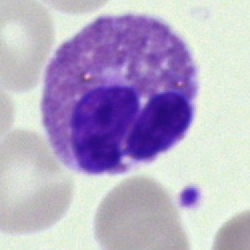
Q: What is shown here?
A: It is an eosinophilic granulocyte.